Bone marrow smear.
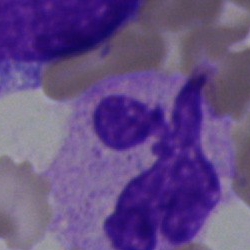 This is a neutrophil (segmented).